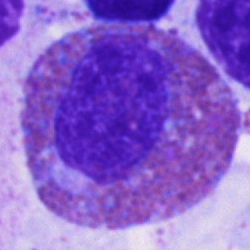 Impression → eosinophil.